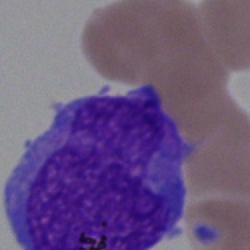

Morphological class: monocyte.